Bone marrow aspirate smear
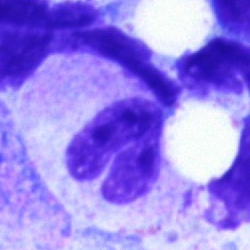 Showing a segmented neutrophil.